Peripheral blood smear.
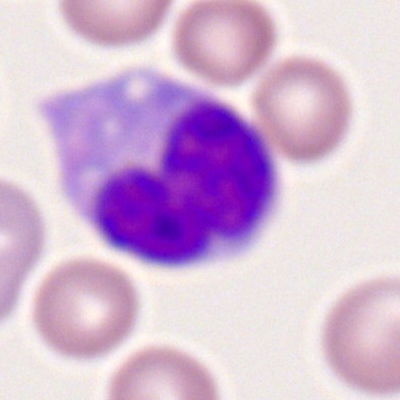 A monocyte.